Bone marrow smear
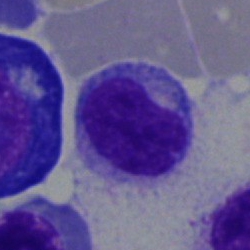 Morphology consistent with a lymphocyte.